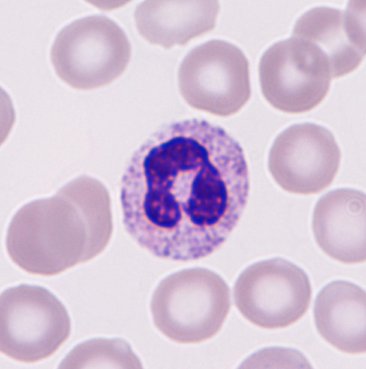

This is a neutrophilic granulocyte. Acquisition: Automated cell imaging (CellaVision DM96); peripheral blood film.